Bone marrow aspirate smear — 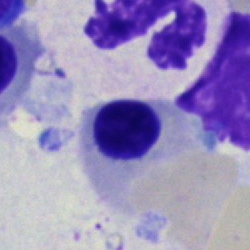

{"cell_type": "normoblast", "lineage": "erythroid"}